Bone marrow smear; 40× oil immersion — 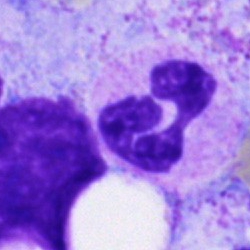Impression — polymorphonuclear neutrophil.